Bone marrow aspirate smear · brightfield microscopy, 40× oil immersion — 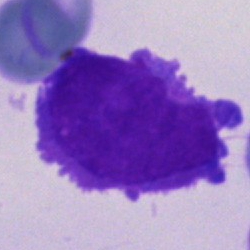 Q: What cell is this?
A: A blast.